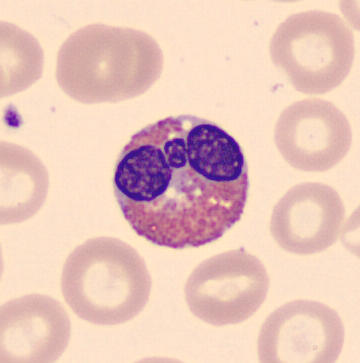 Image: Peripheral blood smear. Q: Which cell type is shown here?
A: Eosinophilic granulocyte.